Bone marrow aspirate smear: 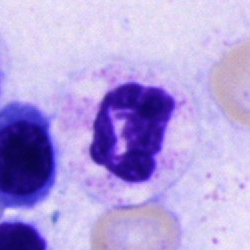Q: Identify the cell.
A: A segmented neutrophil.